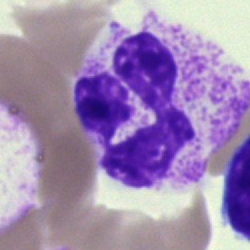 Specimen: bone marrow smear.
Morphological class: segmented neutrophil.